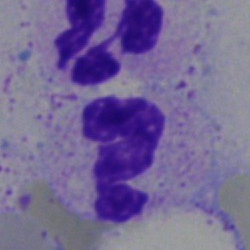 The cell shown is a neutrophil (segmented).